May-Grünwald-Giemsa/Pappenheim stain. Bone marrow smear
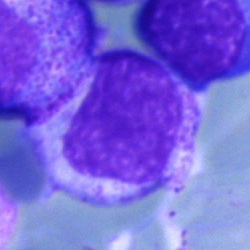

Impression — myelocyte.